Bone marrow aspirate smear: 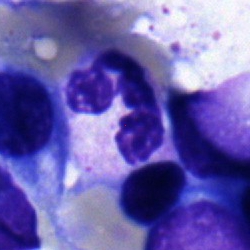The cell type is polymorphonuclear neutrophil.